Bone marrow aspirate smear: 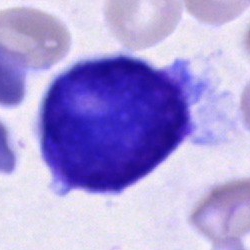An unidentifiable cell.